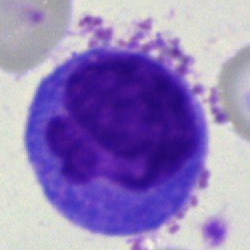 A monocyte.